Bone marrow smear — 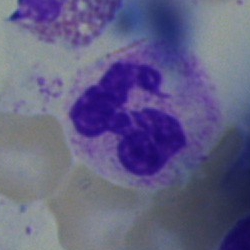
Morphology → neutrophil (segmented).